Brightfield, 100× oil-immersion objective; peripheral blood film — 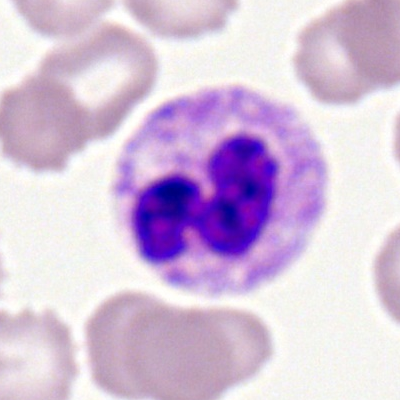 The cell shown is a segmented neutrophil.